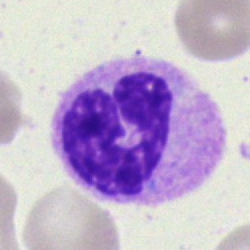
Q: What type of cell is this?
A: This is a polymorphonuclear neutrophil.